Bone marrow aspirate smear; image size 250×250
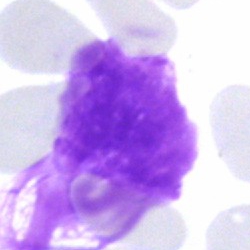 Specimen: bone marrow aspirate smear.
Cell: Gumprecht shadow.